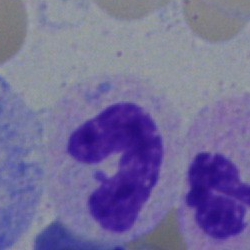 Morphology → band neutrophil.